Field centered on one cell · bone marrow aspirate smear
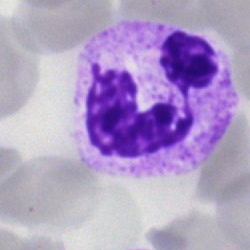 Morphological class: polymorphonuclear neutrophil.